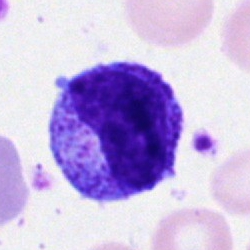
{"cell_type": "metamyelocyte"}